Bone marrow aspirate smear: 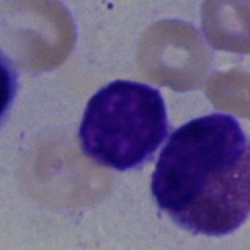The cell shown is a lymphocyte.